250×250 px · May-Grünwald-Giemsa/Pappenheim stain · bone marrow aspirate smear: 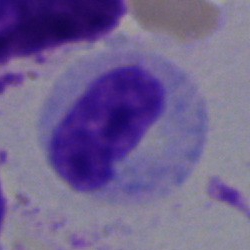
Q: Which cell type is shown here?
A: A band-form neutrophil.